Bone marrow smear:
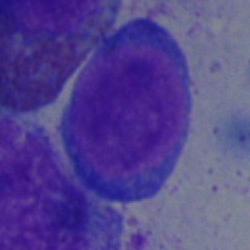Morphology consistent with a proerythroblast.